Bone marrow aspirate smear · cell of interest centered in the field:
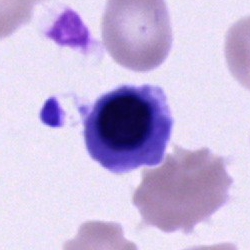
Cell type: nucleated red blood cell.